Peripheral blood smear · brightfield, 100× oil-immersion objective — 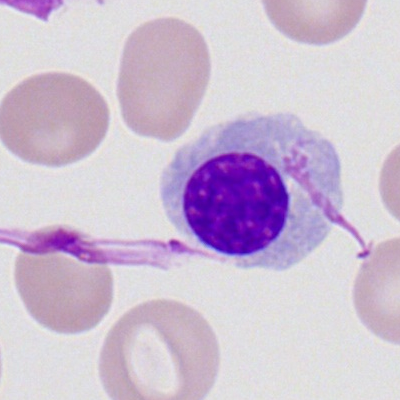
Showing a nucleated red blood cell.